Bone marrow aspirate smear — 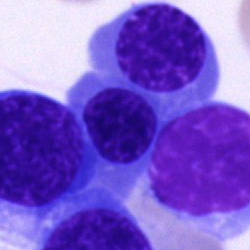

Morphology — nucleated red blood cell.